Bone marrow aspirate smear: 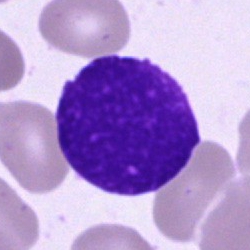

Q: What is shown here?
A: An artifact.